Bone marrow aspirate smear — 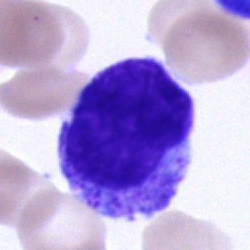Unidentifiable cell.